Bone marrow smear — 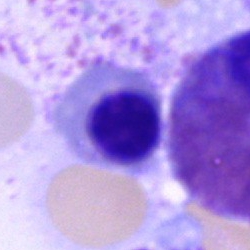

Normoblast.